Bone marrow smear: 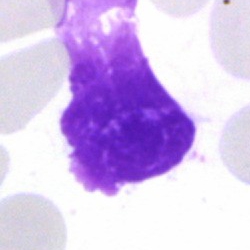
Showing a basket cell.